Bone marrow aspirate smear — 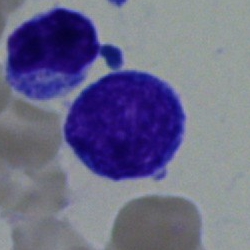Showing a lymphocyte.